Brightfield, 40× oil-immersion objective · bone marrow smear · May-Grünwald-Giemsa stain
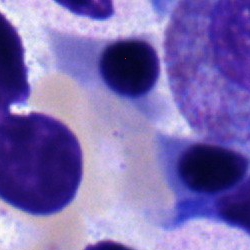

Specimen: bone marrow aspirate smear.
Classification: normoblast.